Peripheral blood smear: 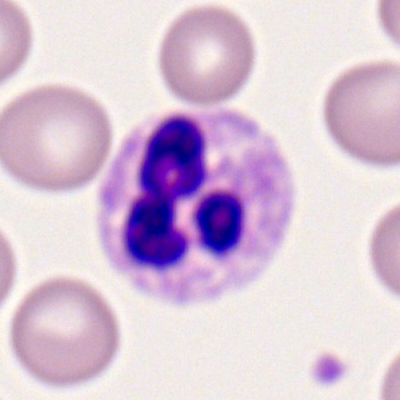 Impression — segmented neutrophil.